250×250 · bone marrow aspirate smear — 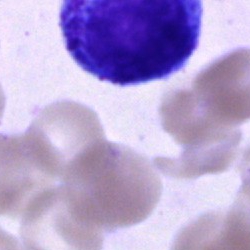 Q: What is shown here?
A: It is an unidentifiable cell.